Bone marrow aspirate smear
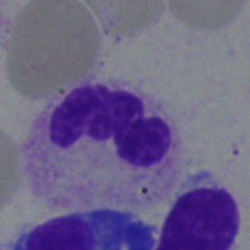 The cell shown is a neutrophil (segmented).